Peripheral blood smear.
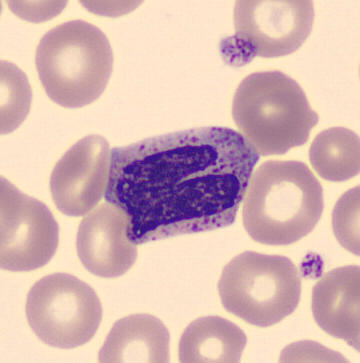The morphological class is metamyelocyte.